Bone marrow aspirate smear:
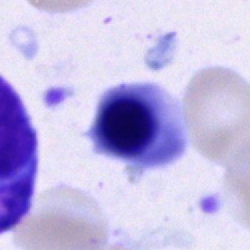

Q: Identify the cell.
A: An erythroblast.